40× objective, oil immersion. Bone marrow aspirate smear: 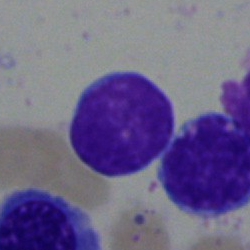

A lymphocyte.